Bone marrow smear.
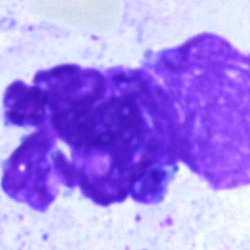Cell type = artifact.